Bone marrow aspirate smear:
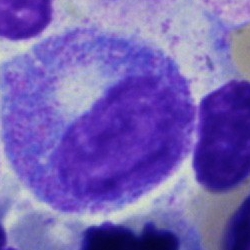

Q: What is the morphological classification of this cell?
A: This is a progranulocyte.